Bone marrow aspirate smear
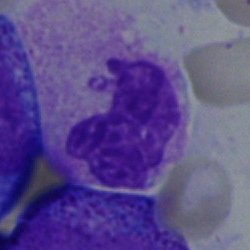

Q: What cell is this?
A: It is a neutrophil (segmented).